Pappenheim-stained; bone marrow aspirate smear: 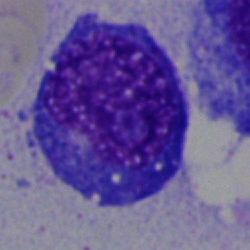Classification: normoblast.